Bone marrow smear — 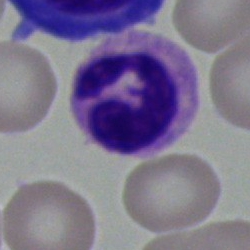Impression → polymorphonuclear neutrophil.